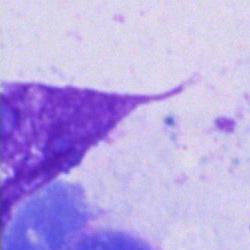Q: What is shown here?
A: It is an artefact.